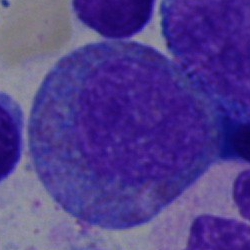
Specimen: bone marrow smear.
Cell type: eosinophilic granulocyte.
Lineage: myeloid.